Bone marrow smear · Pappenheim-stained
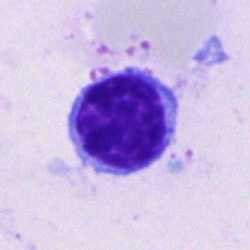Specimen: bone marrow aspirate smear.
Morphological class: lymphocyte.
Lineage: lymphoid.